Bone marrow smear. May-Grünwald-Giemsa stain.
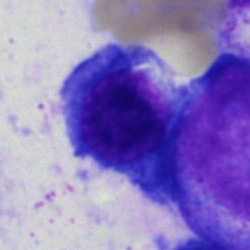
Q: Identify the cell.
A: This is a plasma cell.